Single-cell crop; bone marrow aspirate smear: 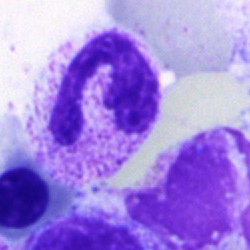Q: What is the morphological classification of this cell?
A: Segmented neutrophil.